Bone marrow aspirate smear:
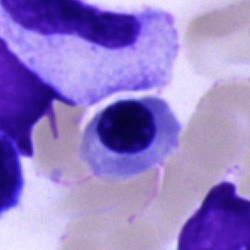 Cell at the center identified as a normoblast.